Bone marrow aspirate smear: 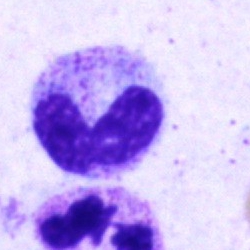

Q: What is the morphological classification of this cell?
A: A neutrophil (band).